Bone marrow aspirate smear
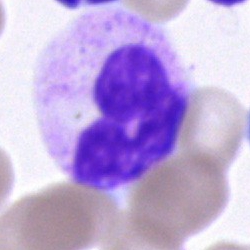 The morphological class is neutrophil (segmented).